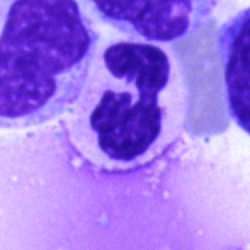The cell shown is a polymorphonuclear neutrophil.